40× oil immersion. Bone marrow smear. Image size 250×250.
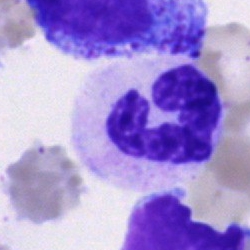
Cell at the center identified as a neutrophil (segmented).